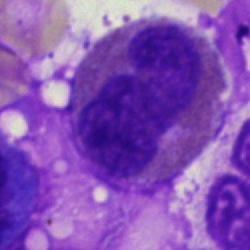The cell is eosinophilic granulocyte.